Bone marrow aspirate smear:
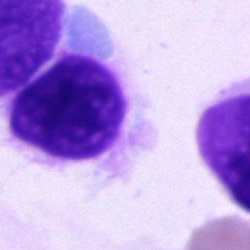
Q: What is shown here?
A: Artifact.